Bone marrow aspirate smear; cropped around one cell — 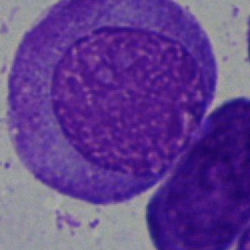 Q: What type of cell is this?
A: Progranulocyte.